Bone marrow smear:
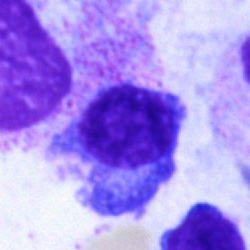

Showing a plasma cell.